Bone marrow smear.
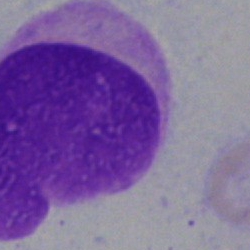

Impression → artefact.